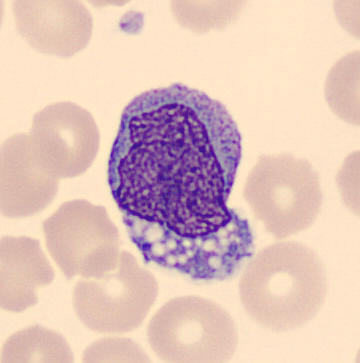 Preparation: CellaVision DM96 · peripheral blood smear · MGG stain.
The cell type is monocyte.